Bone marrow aspirate smear; MGG-stained; 250×250 px
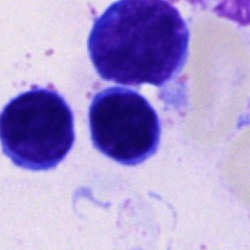 Impression — lymphocyte.